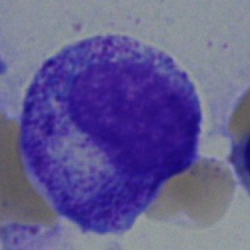
Q: What cell is this?
A: Myelocyte.